Field centered on one cell · bone marrow aspirate smear — 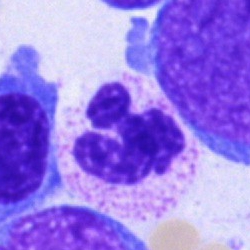 Cell — neutrophil (segmented).